Bone marrow smear; May-Grünwald-Giemsa stain: 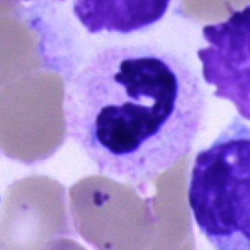Impression — neutrophil (segmented).